Bone marrow aspirate smear
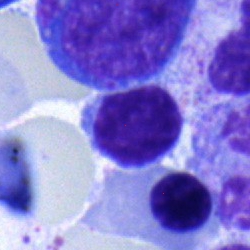Specimen: bone marrow smear.
Cell: lymphocyte.